Bone marrow smear.
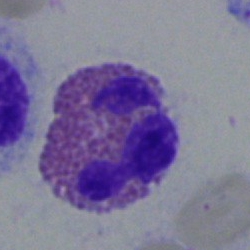Cell: eosinophil.